Bone marrow smear:
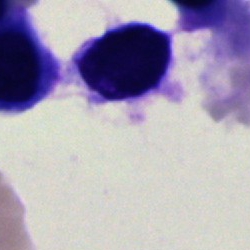
This is an artifact.